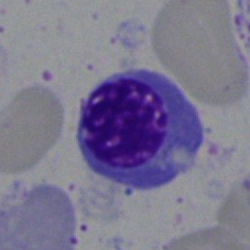Impression — nucleated red cell.